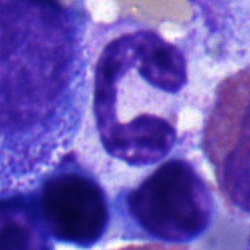
A segmented neutrophil on a bone marrow smear.